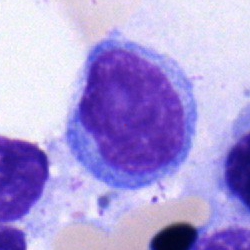
The cell shown is a lymphocyte.